Bone marrow smear: 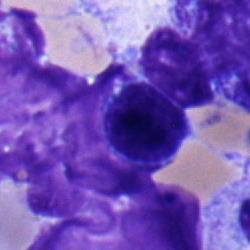Q: What is the morphological classification of this cell?
A: It is a lymphocyte.